Cropped around one cell · Pappenheim-stained · bone marrow aspirate smear: 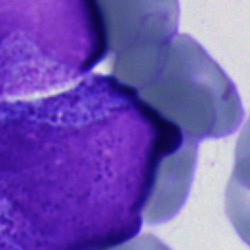

Morphological class = blast.